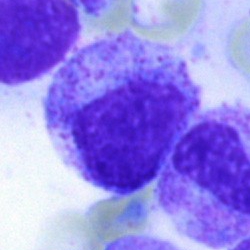 A myelocyte.